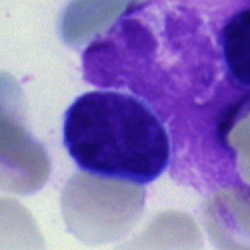Cell type — lymphocyte.